Bone marrow smear: 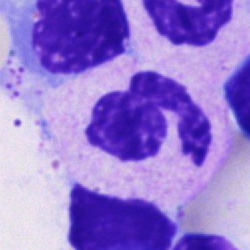This is a neutrophil (segmented).